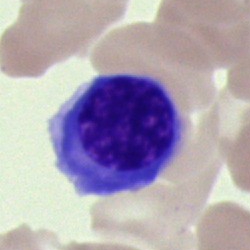 Specimen: bone marrow aspirate smear.
Cell: normoblast.